Peripheral blood film
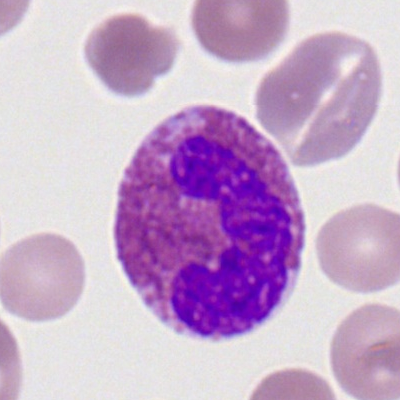

Eosinophil.